Single-cell crop. Bone marrow aspirate smear — 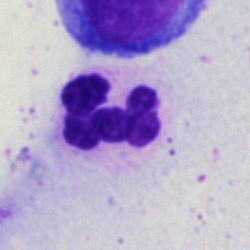

The classification is neutrophil (segmented).